Bone marrow smear · single-cell crop.
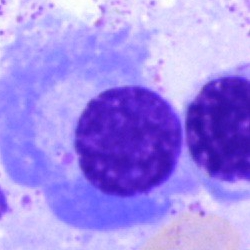The cell is plasmacyte.